Bone marrow aspirate smear · field centered on one cell: 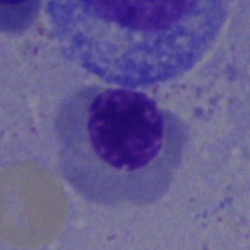This is a nucleated red cell.